Bone marrow aspirate smear:
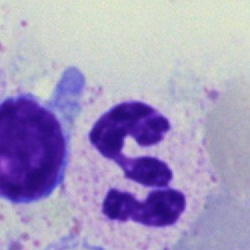

The classification is polymorphonuclear neutrophil.